Cell of interest centered in the field · MGG-stained · bone marrow smear
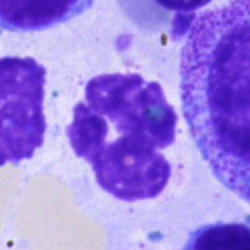The morphological class is artefact.